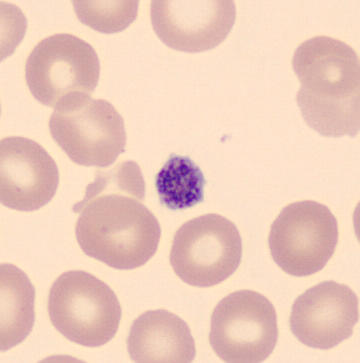
This is a platelet.

Image: Peripheral blood film.